Bone marrow smear
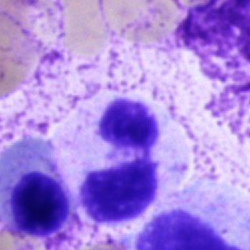 Impression → neutrophil (segmented).